Peripheral blood smear; brightfield, 100× oil-immersion objective; 400 by 400 pixels.
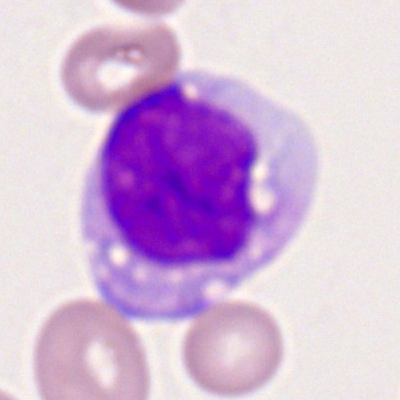
A monocyte.